Bone marrow aspirate smear
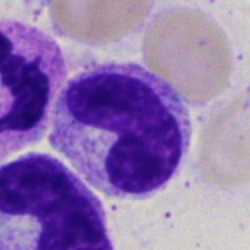

Q: What is shown here?
A: Band neutrophil.